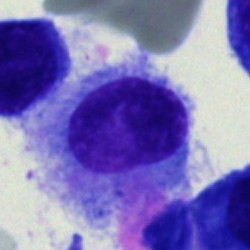 {"cell_type": "unidentifiable cell"}